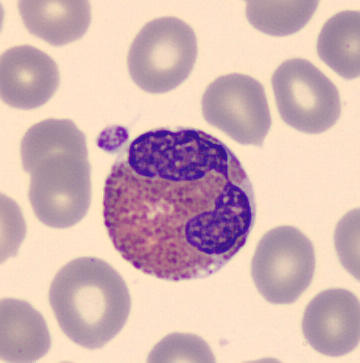
Cell type: eosinophil.